Bone marrow aspirate smear:
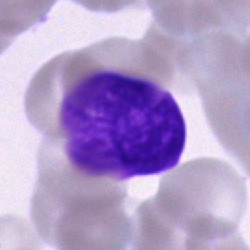 Morphology consistent with an artefact.